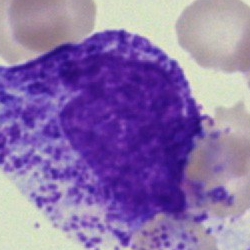 Bone marrow smear showing a progranulocyte.